Bone marrow smear; cell of interest centered in the field: 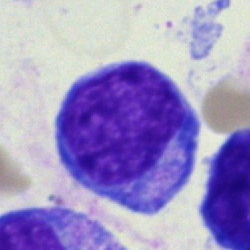 Q: Which cell type is shown here?
A: A blast.